Brightfield, 40× oil-immersion objective. Bone marrow aspirate smear.
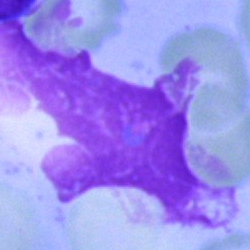 Cell type: artefact.